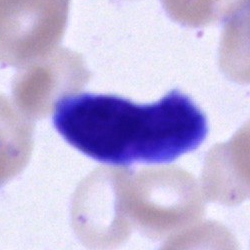

Unidentifiable cell.